Bone marrow aspirate smear: 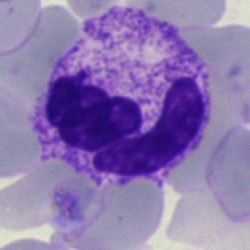 Q: Which cell type is shown here?
A: Polymorphonuclear neutrophil.